Romanowsky stain · peripheral blood film · 100× objective, oil immersion:
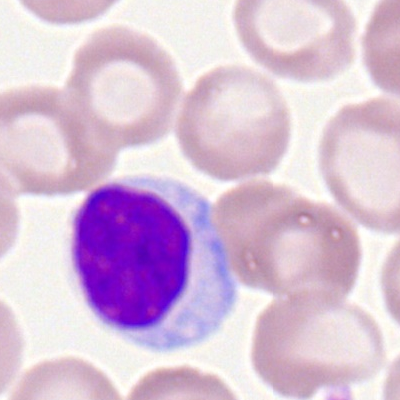
The cell shown is a lymphocyte.